Bone marrow smear; cell of interest centered in the field.
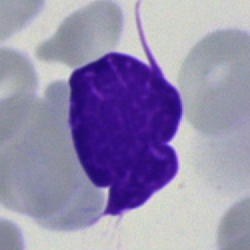
Artifact.